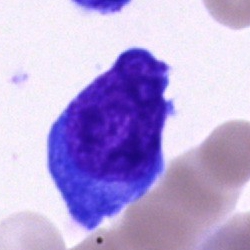

The classification is blast.